Bone marrow aspirate smear — 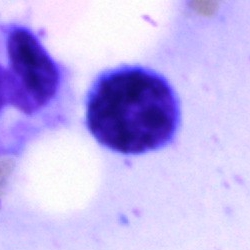
Impression → lymphocyte.